Bone marrow aspirate smear.
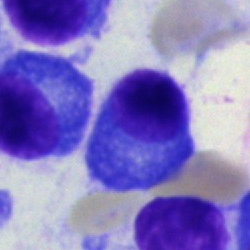{"cell_type": "plasma cell", "lineage": "lymphoid"}